Bone marrow smear.
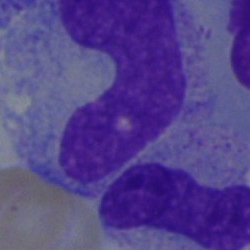

Morphology — monocyte.